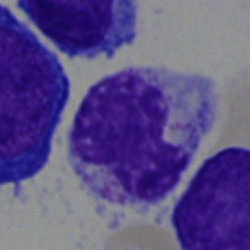{"cell_type": "metamyelocyte"}